Bone marrow aspirate smear:
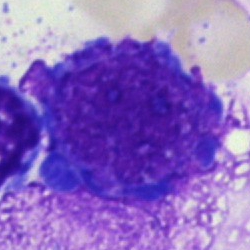
Q: What is shown here?
A: It is an artefact.